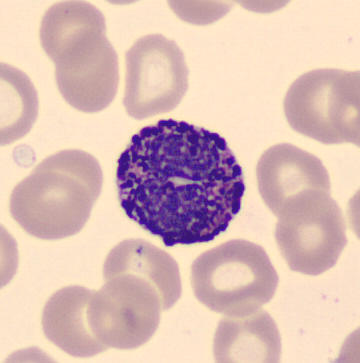 A basophil.
Preparation: Single-cell crop; peripheral blood film; CellaVision DM96.